Bone marrow smear.
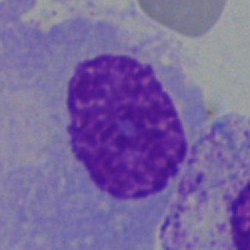
Specimen: bone marrow smear.
Classification: plasmacyte.
Lineage: lymphoid.